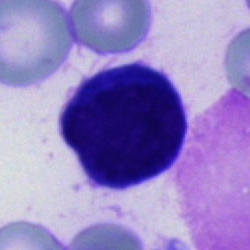Specimen: bone marrow smear.
Classification: unidentifiable cell.